250 by 250 pixels; MGG-stained; bone marrow smear — 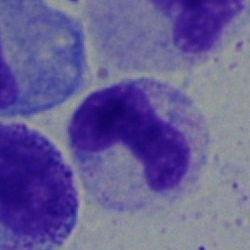Q: What is shown here?
A: Neutrophil (band).